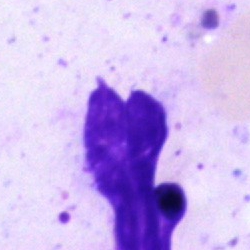 Morphological class = artifact.